Bone marrow aspirate smear — 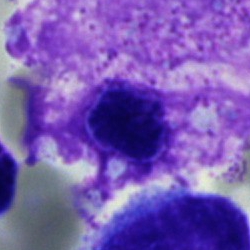 Cell at the center identified as an artifact.